Bone marrow aspirate smear: 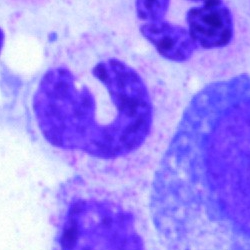Q: Identify the cell.
A: It is a segmented neutrophil.